Bone marrow aspirate smear; 40× objective, oil immersion — 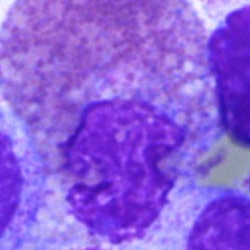 Classification: eosinophil.